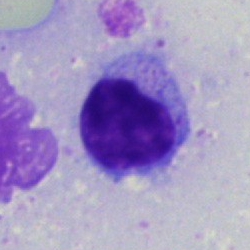A lymphocyte.